Bone marrow aspirate smear.
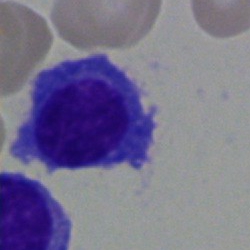
The morphological class is plasma cell.